Pappenheim-stained; bone marrow smear; field centered on one cell — 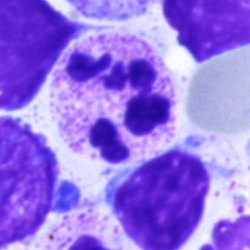 Classification: polymorphonuclear neutrophil.